Cell of interest centered in the field; bone marrow smear
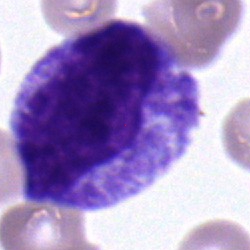 A myelocyte.